Bone marrow aspirate smear.
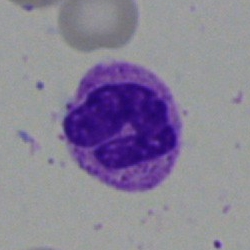
{"cell_type": "neutrophil (segmented)", "lineage": "myeloid"}